Bone marrow aspirate smear · 250×250 px: 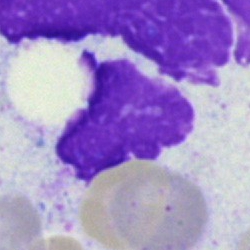
This is an artefact.